May-Grünwald-Giemsa/Pappenheim stain; bone marrow smear: 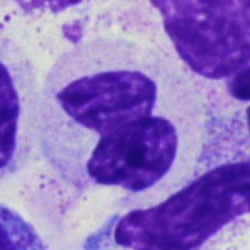 Q: Which cell type is shown here?
A: A polymorphonuclear neutrophil.